Bone marrow aspirate smear
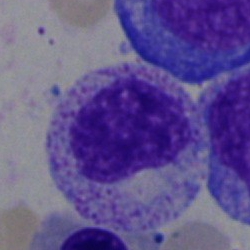 The morphological class is metamyelocyte.